Bone marrow aspirate smear.
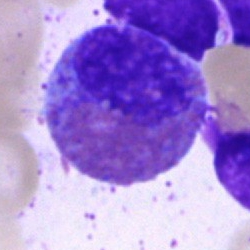 Q: What cell is this?
A: An eosinophilic granulocyte.